Single-cell crop; bone marrow smear:
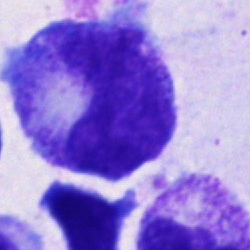
Q: What is shown here?
A: It is a promyelocyte.